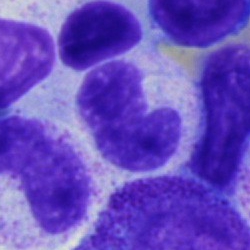A stab cell.